Bone marrow smear: 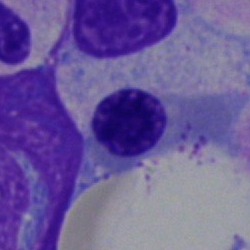 Morphology consistent with a normoblast.